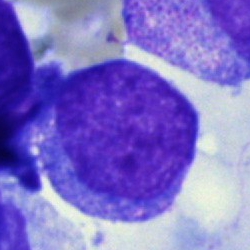
Cell type — blast.